Single-cell crop; bone marrow aspirate smear.
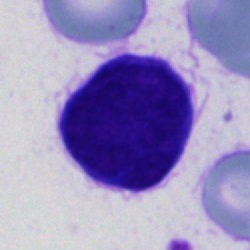

Unidentifiable cell.